40× objective, oil immersion. Bone marrow aspirate smear — 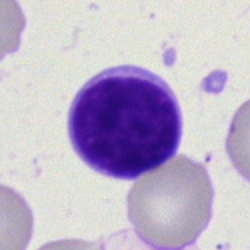
A lymphocyte.